Bone marrow aspirate smear:
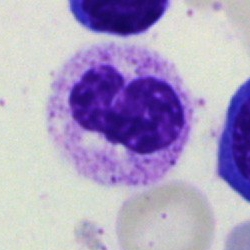

This is a neutrophil (segmented).